Bone marrow smear · brightfield microscopy, 40× oil immersion · 250 by 250 pixels.
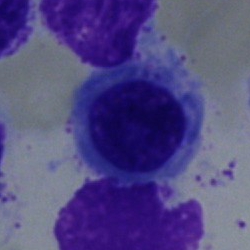
Q: What is the morphological classification of this cell?
A: Erythroblast.